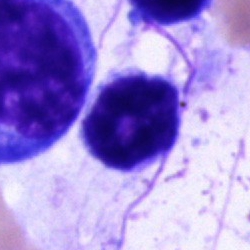
Specimen: bone marrow aspirate smear.
Morphological class: lymphocyte.